May-Grünwald-Giemsa/Pappenheim stain; bone marrow smear; 40× oil immersion:
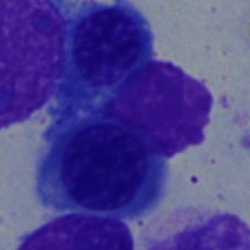Classification = nucleated red blood cell.